Bone marrow aspirate smear; image size 250×250
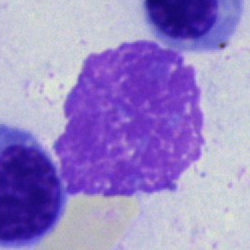

Cell type = artefact.